Peripheral blood smear.
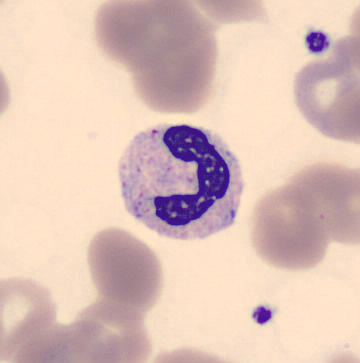{"cell_type": "band-form neutrophil", "lineage": "myeloid"}